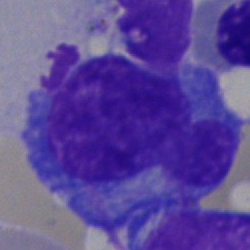

A plasma cell on a bone marrow smear.